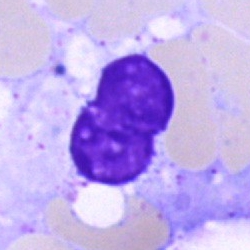The cell is artefact.